Bone marrow aspirate smear. Cropped around one cell.
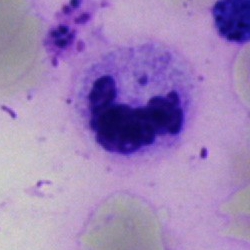
Classification = segmented neutrophil.